Bone marrow aspirate smear: 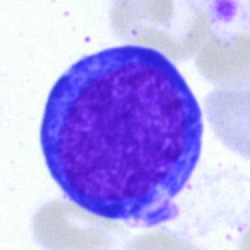

Classification — pronormoblast.